250×250 px; bone marrow aspirate smear: 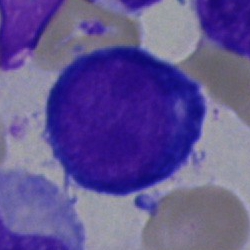Morphology — proerythroblast.